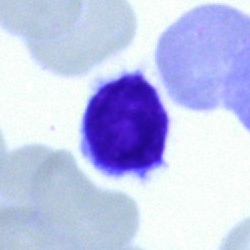Cell = lymphocyte.